Bone marrow smear · MGG-stained
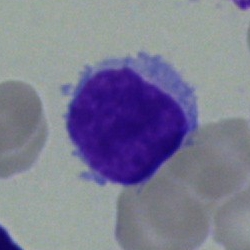 The cell type is lymphocyte.